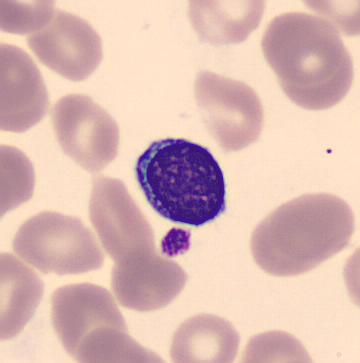
Q: Which cell type is shown here?
A: This is a lymphocyte. Image: MGG-stained. 360×363 px. Peripheral blood smear.